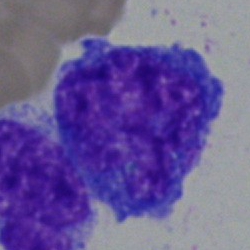
Blast.